Bone marrow smear; image size 250×250; brightfield microscopy, 40× oil immersion: 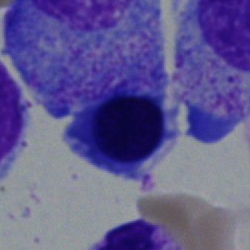

Specimen: bone marrow smear.
Cell: erythroblast.
Lineage: erythroid.